Bone marrow smear; cropped around one cell:
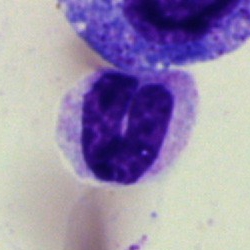Q: Which cell type is shown here?
A: It is a band-form neutrophil.